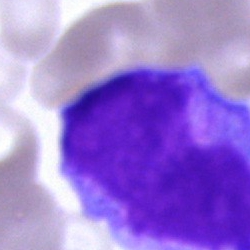 Morphology → band neutrophil.